Bone marrow smear · May-Grünwald-Giemsa/Pappenheim stain
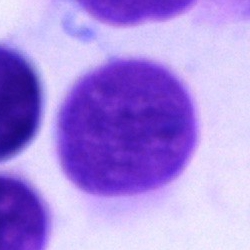
Cell at the center identified as an artefact.